Bone marrow smear: 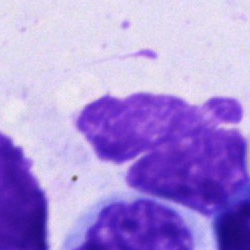This is an artefact.